Bone marrow smear: 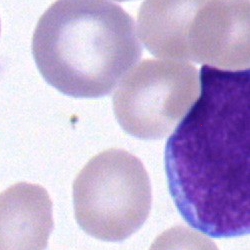

Cell = blast.